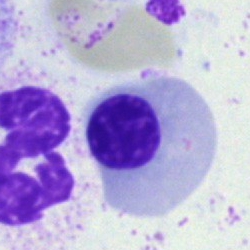
The cell is erythroblast.